Bone marrow smear
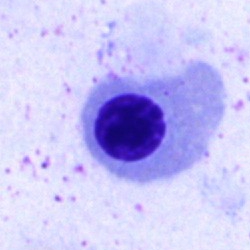

Specimen: bone marrow aspirate smear.
Morphological class: normoblast.